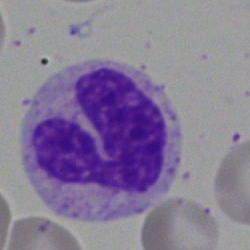
The cell is segmented neutrophil.